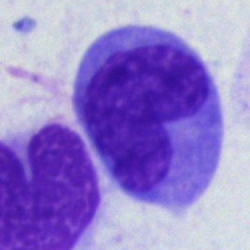 Monocyte.